Peripheral blood film
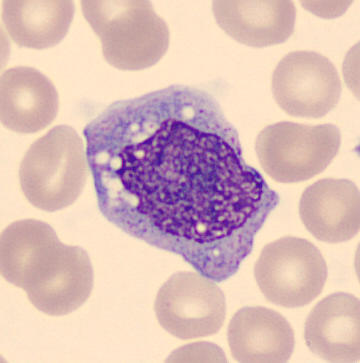

Morphology consistent with a monocyte.